Brightfield, 100× oil-immersion objective; peripheral blood film: 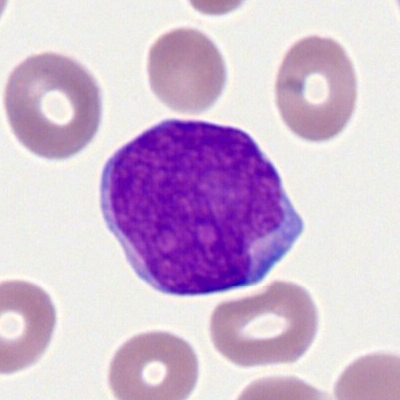Morphology — myeloblast.